Peripheral blood film
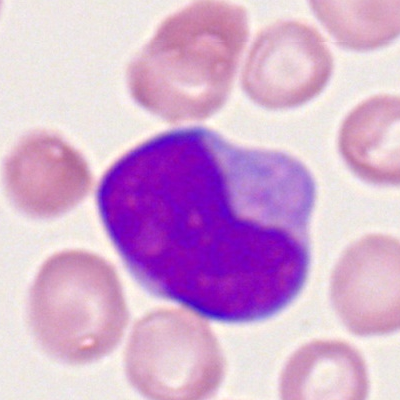 Morphology — myeloid blast.